Bone marrow smear: 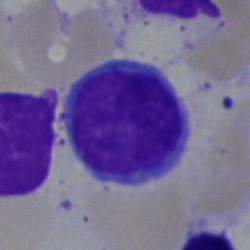Cell type — lymphocyte.